Bone marrow smear: 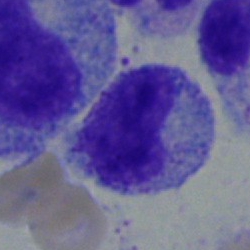

Q: Which cell type is shown here?
A: A metamyelocyte.